Bone marrow aspirate smear.
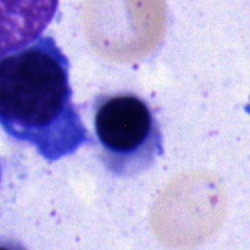

Classification = erythroblast.